Bone marrow smear.
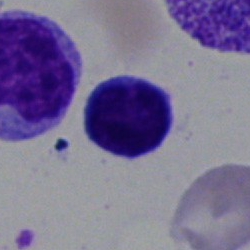 Cell = lymphocyte.